Bone marrow aspirate smear.
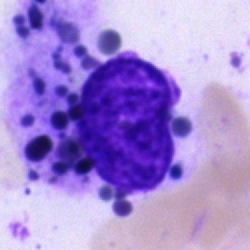Morphology — artifact.